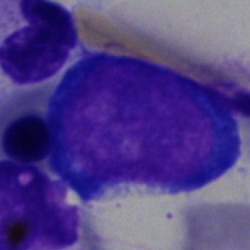

A proerythroblast.